Bone marrow aspirate smear.
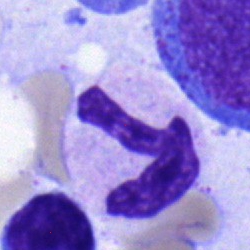 Morphology → polymorphonuclear neutrophil.